Bone marrow smear:
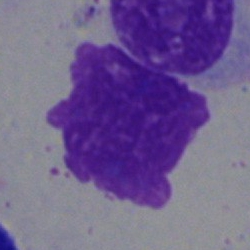 Cell = artifact.